MGG-stained; bone marrow aspirate smear
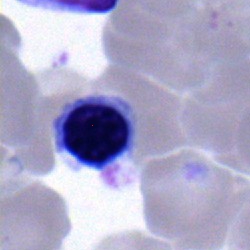

The cell type is normoblast.